Bone marrow aspirate smear; field centered on one cell; brightfield microscopy, 40× oil immersion:
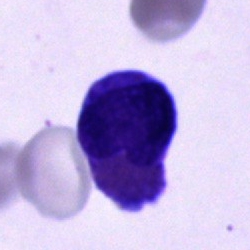

Specimen: bone marrow aspirate smear.
Cell type: eosinophilic granulocyte.